Romanowsky stain; peripheral blood smear
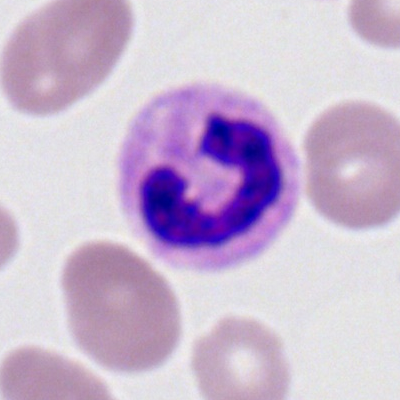

Morphology → stab cell.